Bone marrow smear; cropped around one cell — 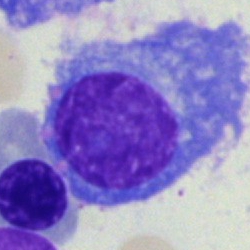

Impression → plasmacyte.